Bone marrow aspirate smear: 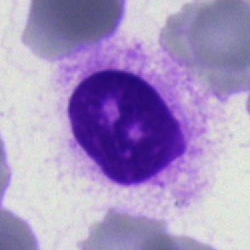

This is an artifact.